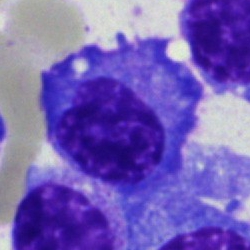
Morphological class: plasmacyte.